Brightfield microscopy, 40× oil immersion. 250 by 250 pixels. Bone marrow aspirate smear:
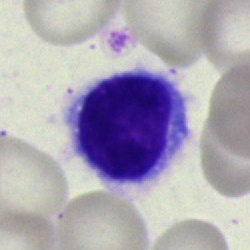 This is a hairy cell.